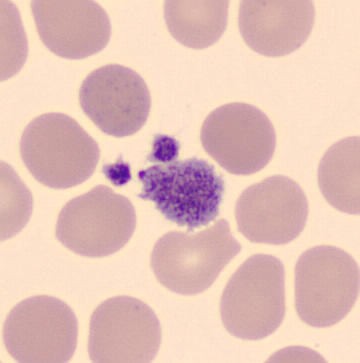{"cell_type": "platelet"}
Image: Peripheral blood film · CellaVision DM96.